Pappenheim-stained · bone marrow smear: 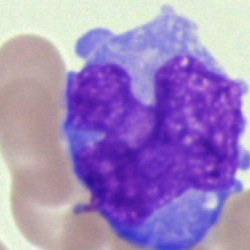

Morphological class: monocyte.